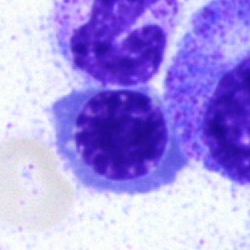{"cell_type": "nucleated red cell"}